40× objective, oil immersion · bone marrow aspirate smear · cropped around one cell
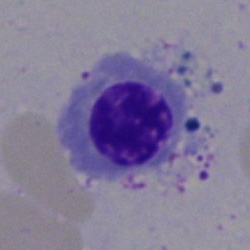Q: What cell is this?
A: This is a nucleated red blood cell.